40× oil immersion · bone marrow smear: 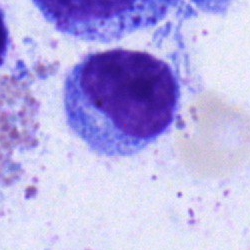 {"cell_type": "lymphocyte"}